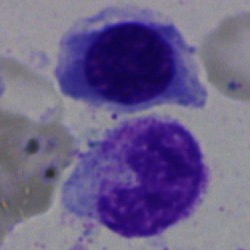Single-cell crop from a bone marrow smear: band-form neutrophil.